Bone marrow aspirate smear. Brightfield microscopy, 40× oil immersion — 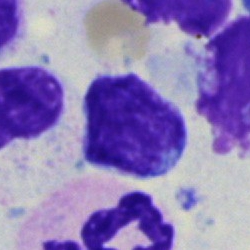
The cell type is lymphocyte.